Peripheral blood smear. CellaVision DM96 digital cell image. 360 by 363 pixels: 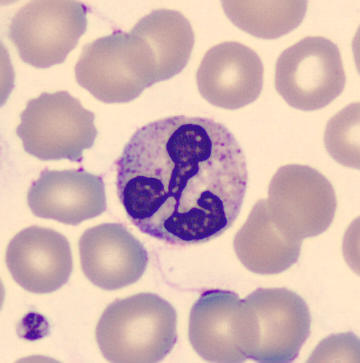 Specimen: peripheral blood film.
Classification: neutrophil (segmented).
Lineage: myeloid.